40× objective, oil immersion; 250 by 250 pixels; bone marrow aspirate smear:
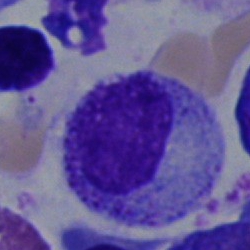Q: What type of cell is this?
A: Progranulocyte.